Bone marrow aspirate smear
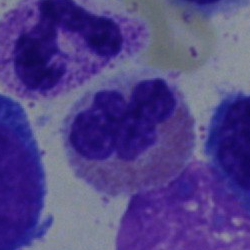 The morphological class is eosinophil.